Bone marrow smear · field centered on one cell — 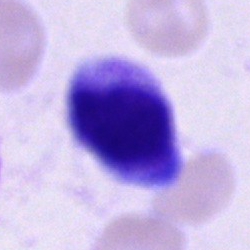

Unidentifiable cell.